Bone marrow aspirate smear: 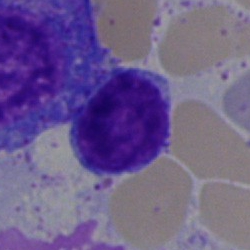Classification — lymphocyte.